Bone marrow aspirate smear; cropped around one cell; 250 by 250 pixels.
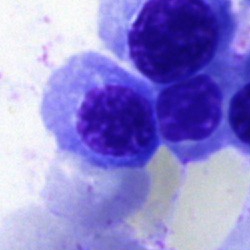Q: What is the morphological classification of this cell?
A: This is a basophilic granulocyte.